400×400; peripheral blood film: 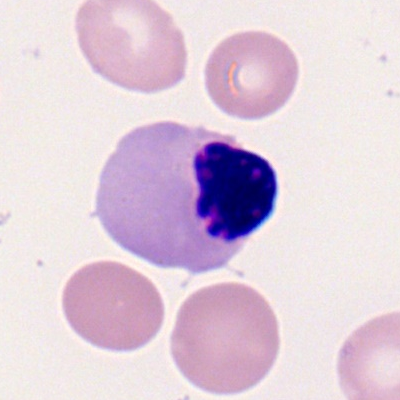
Impression — nucleated red blood cell.